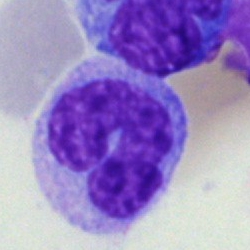Impression → monocyte.